Bone marrow aspirate smear: 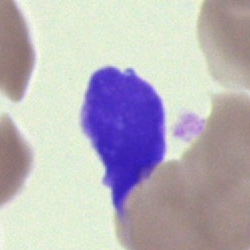 Q: What is shown here?
A: Artefact.